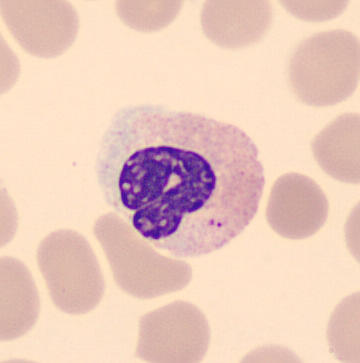
Morphology — band-form neutrophil.